Bone marrow aspirate smear — 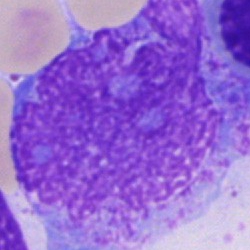

Morphology consistent with an artefact.